Bone marrow smear
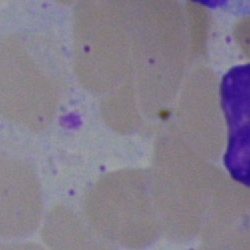

Morphology consistent with an artifact.